Romanowsky-type stain; peripheral blood film; single-cell crop — 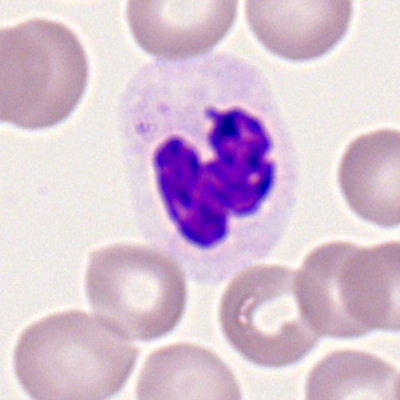
The cell is neutrophil (segmented).